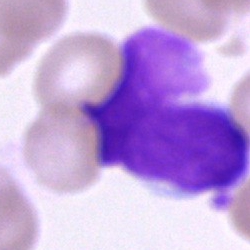 Q: What is shown here?
A: It is an artefact.